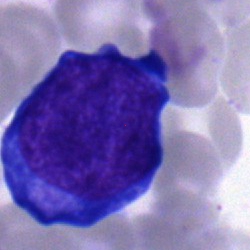
Impression — proerythroblast.